Bone marrow smear:
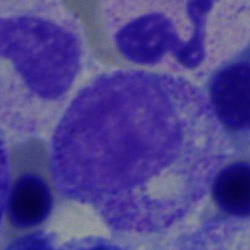

Cell: myelocyte.